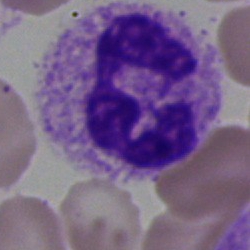Morphology — polymorphonuclear neutrophil.